Bone marrow smear · brightfield microscopy, 40× oil immersion · 250×250:
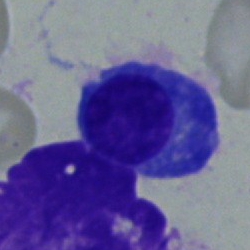

{"cell_type": "plasma cell", "lineage": "lymphoid"}